Bone marrow smear.
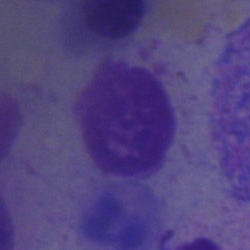
The cell type is artefact.